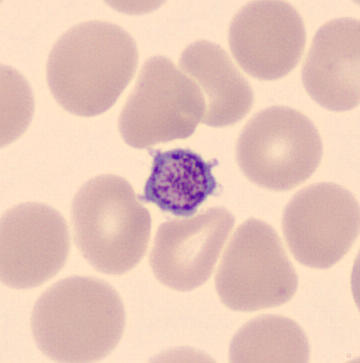Cell type: platelet (thrombocyte).